Bone marrow smear:
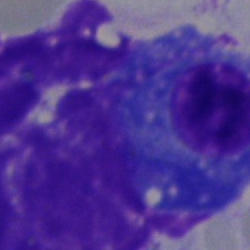 The cell is plasmacyte.